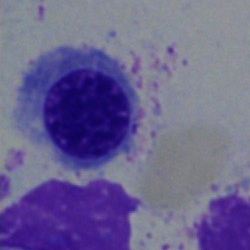 This is a nucleated red blood cell.